Bone marrow smear
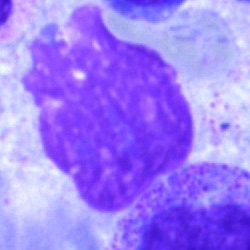
Morphology → artifact.